250 by 250 pixels. Bone marrow aspirate smear — 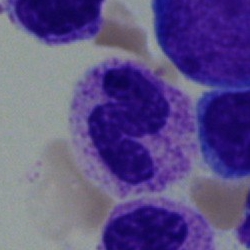

Morphological class = neutrophil (band).